Romanowsky stain; peripheral blood smear — 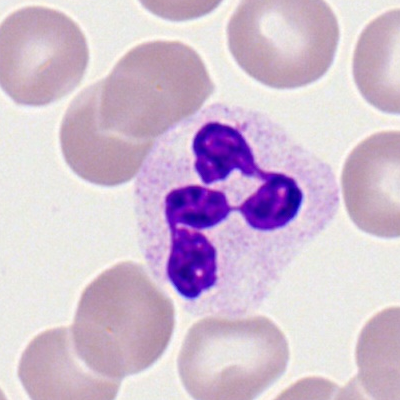
Morphology consistent with a neutrophil (segmented).